Peripheral blood film. Cropped around one cell. 400 by 400 pixels: 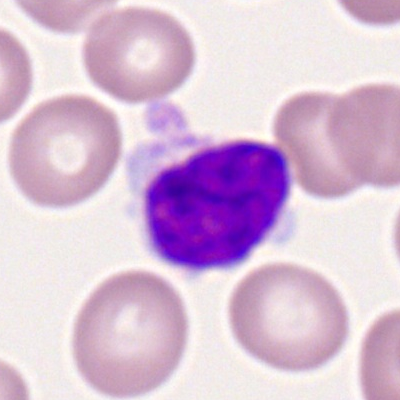
Morphological class: lymphocyte.